Bone marrow smear — 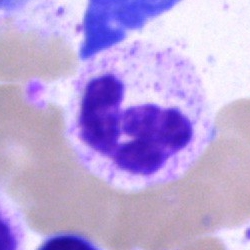

A neutrophil (segmented).